Bone marrow smear — 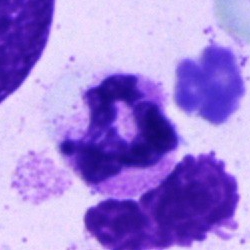

Morphology consistent with a polymorphonuclear neutrophil.